Bone marrow aspirate smear · 250 by 250 pixels · MGG-stained
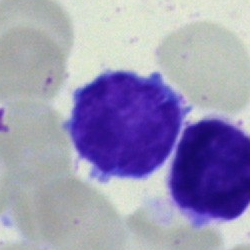Impression → lymphocyte.